Bone marrow smear
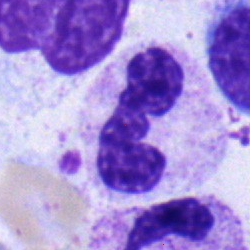The classification is band neutrophil.